Bone marrow smear; cropped around one cell — 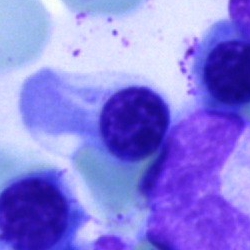Cell at the center identified as a normoblast.